Bone marrow aspirate smear.
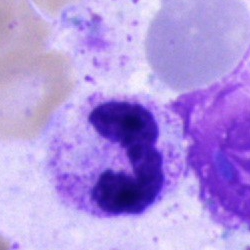 The cell is neutrophil (segmented).